Bone marrow smear:
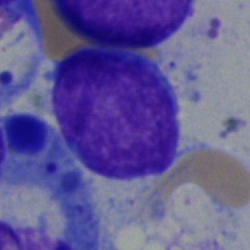 Classification: blast.